Bone marrow smear — 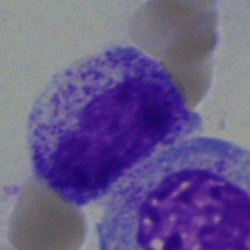 Impression → myelocyte.